Bone marrow aspirate smear.
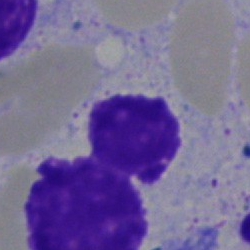An artifact.